Bone marrow smear
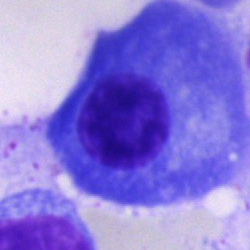 The cell type is plasma cell.